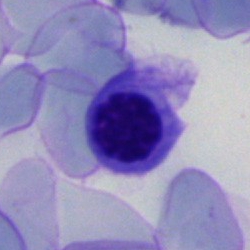

Cell = nucleated red cell.